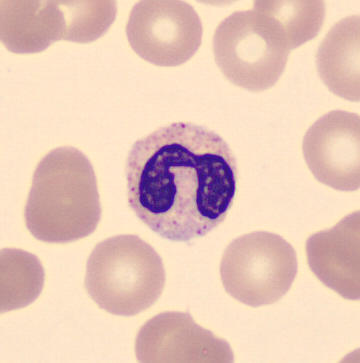

Acquisition: Peripheral blood film.
Impression — polymorphonuclear neutrophil.